Bone marrow aspirate smear:
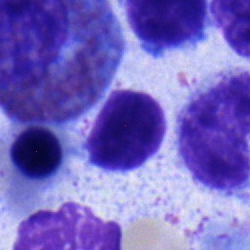
{"cell_type": "lymphocyte", "lineage": "lymphoid"}